Bone marrow smear · field centered on one cell · image size 250×250: 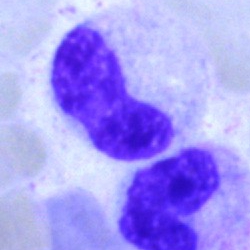
Q: What is shown here?
A: It is a metamyelocyte.